Bone marrow smear — 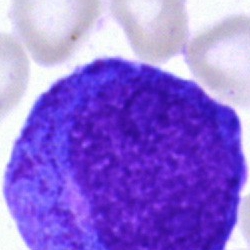

Promyelocyte.